Bone marrow smear · 250 by 250 pixels
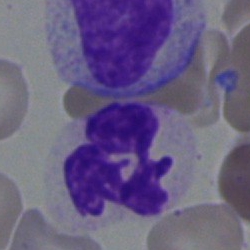

This is a neutrophil (segmented).